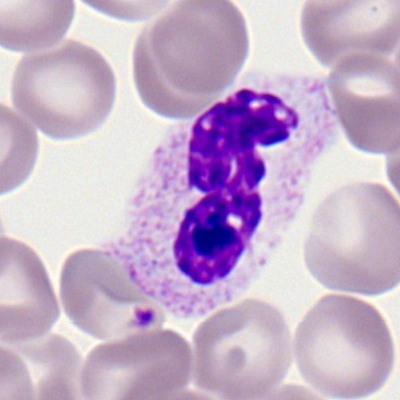

A neutrophil (segmented).